Single-cell crop; May-Grünwald-Giemsa stain; bone marrow smear:
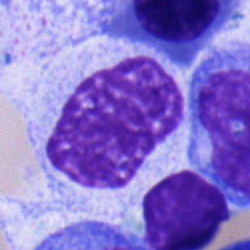

Q: What type of cell is this?
A: Metamyelocyte.